Bone marrow smear; cropped around one cell
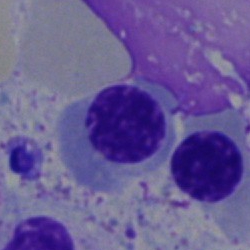 A nucleated red cell.